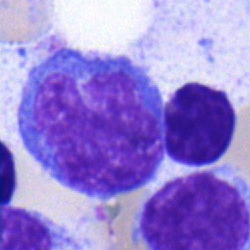 Single-cell crop from a bone marrow smear: nucleated red cell.